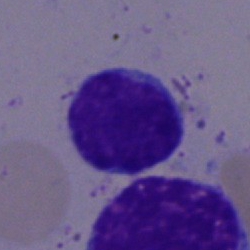 Q: What is shown here?
A: A lymphocyte.